Bone marrow aspirate smear.
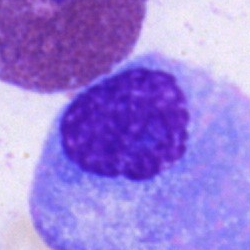

This is a plasma cell.